40× oil immersion · bone marrow aspirate smear · Pappenheim-stained:
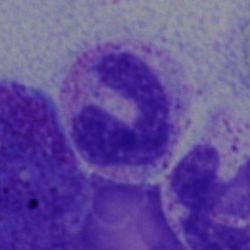
Impression → stab cell.